Bone marrow smear: 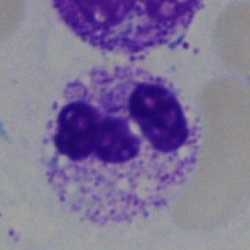 Specimen: bone marrow smear.
Cell: polymorphonuclear neutrophil.
Lineage: myeloid.